Bone marrow smear — 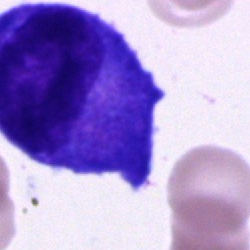

Showing an unidentifiable cell.